Bone marrow smear — 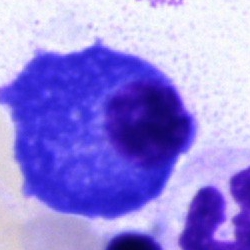 Cell type = plasma cell.